Bone marrow smear
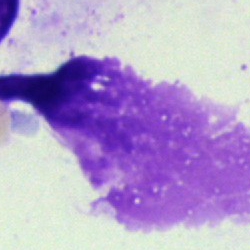 Morphology consistent with an artifact.